M8 digital microscope (Precipoint), 100× oil immersion. Peripheral blood film. Cropped around one cell.
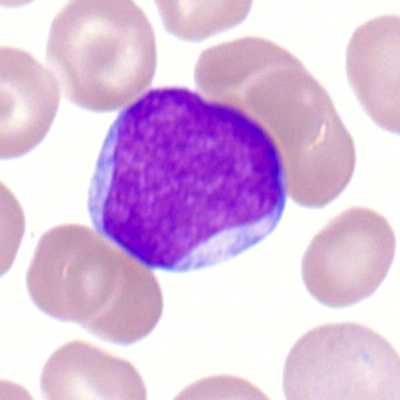Classification — myeloblast.